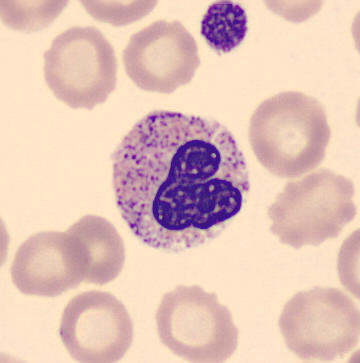
A polymorphonuclear neutrophil. 360×363 px. Peripheral blood smear.